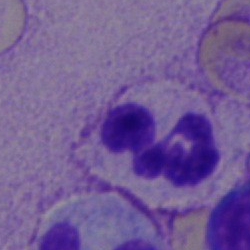
Classification — segmented neutrophil.